Bone marrow smear — 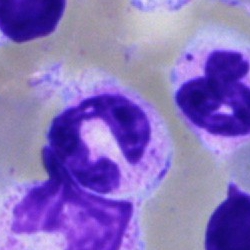
Cell type: polymorphonuclear neutrophil.